Bone marrow smear:
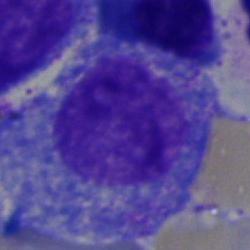Impression → promyelocyte.